Bone marrow aspirate smear; cropped around one cell; May-Grünwald-Giemsa stain
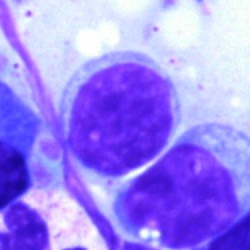Showing a lymphocyte.